Bone marrow smear. Cell of interest centered in the field:
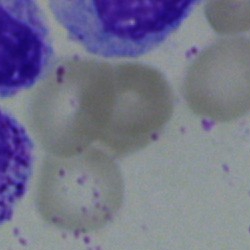 The cell shown is an artifact.